Peripheral blood smear
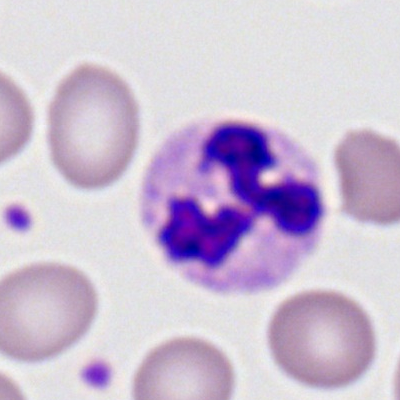Polymorphonuclear neutrophil.